Image size 250×250 · bone marrow smear:
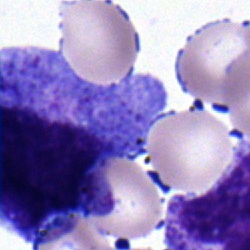 {"cell_type": "progranulocyte", "lineage": "myeloid"}